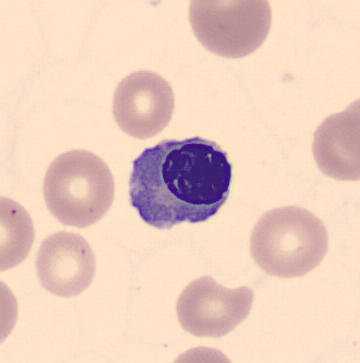

Showing a normoblast.
Peripheral blood film. Cropped around one cell. 360 by 363 pixels.